Pappenheim-stained. 40× objective, oil immersion. Bone marrow aspirate smear: 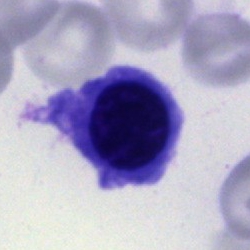

Specimen: bone marrow aspirate smear.
Classification: nucleated red cell.